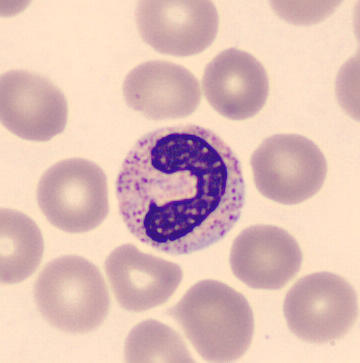Cell — stab cell.
Preparation: Peripheral blood smear.